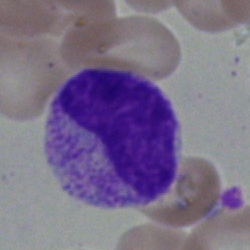
Showing a metamyelocyte.